Bone marrow smear:
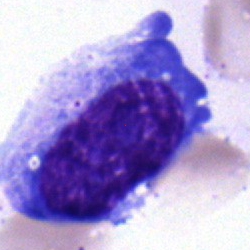
Classification — normoblast.